250 by 250 pixels · bone marrow aspirate smear — 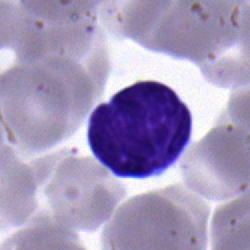

Lymphocyte.